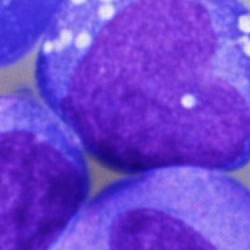

Cell type = blast.